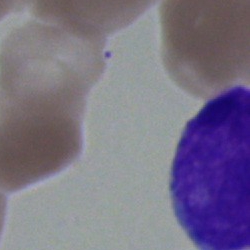The cell shown is an artifact.